Bone marrow smear
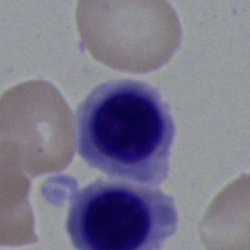Morphology consistent with a nucleated red cell.